Single-cell crop; bone marrow smear
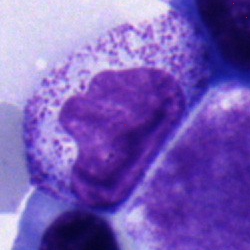

{"cell_type": "metamyelocyte"}